Bone marrow smear
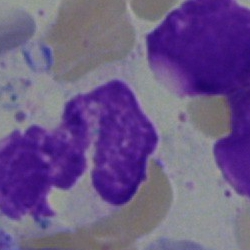
A segmented neutrophil.